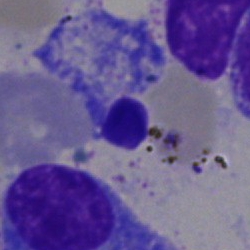The morphological class is artifact.